Bone marrow aspirate smear — 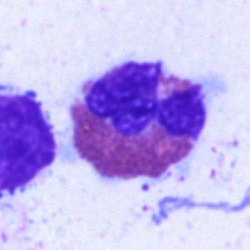
Specimen: bone marrow aspirate smear.
Cell: eosinophil.
Lineage: myeloid.